Bone marrow aspirate smear — 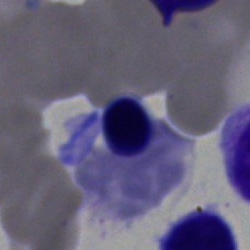Q: What type of cell is this?
A: It is a nucleated red cell.